Bone marrow aspirate smear; May-Grünwald-Giemsa stain — 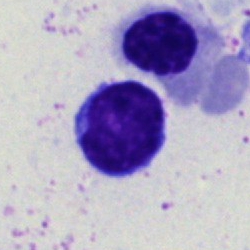
Cell type: lymphocyte.